Bone marrow aspirate smear: 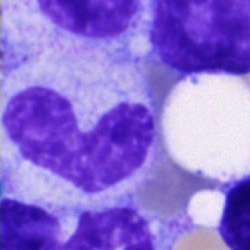

The morphological class is stab cell.